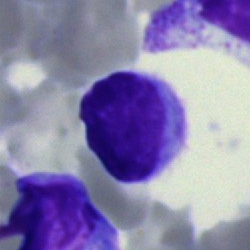

Q: Which cell type is shown here?
A: This is a lymphocyte.